Bone marrow smear; 250 by 250 pixels; brightfield, 40× oil-immersion objective.
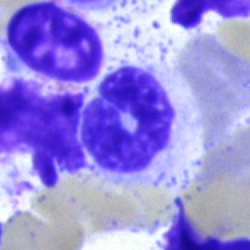 Cell at the center identified as a band-form neutrophil.